Bone marrow smear:
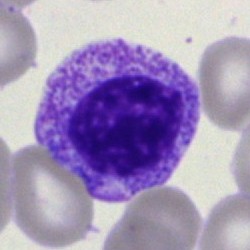
Q: Identify the cell.
A: This is a myelocyte.